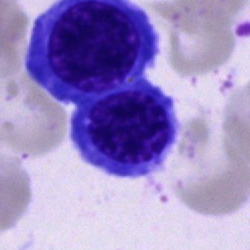
Specimen: bone marrow aspirate smear.
Morphological class: erythroblast.
Lineage: erythroid.